Bone marrow smear. May-Grünwald-Giemsa/Pappenheim stain:
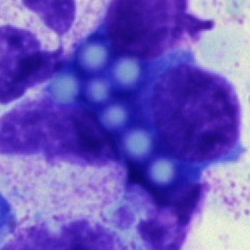 This is a plasma cell.